Bone marrow smear.
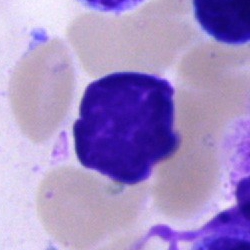 This is an artefact.